Bone marrow aspirate smear:
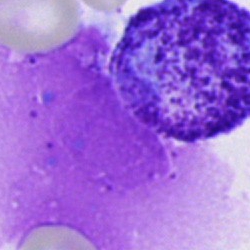 Morphology → artifact.